Bone marrow aspirate smear.
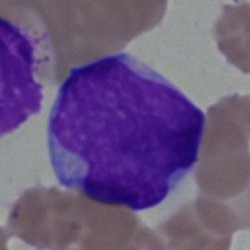
Classification — blast.